40× objective, oil immersion. Bone marrow smear — 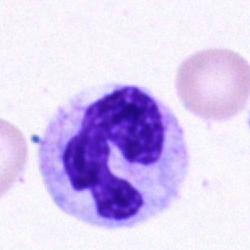
Morphology → polymorphonuclear neutrophil.